Single-cell crop; bone marrow smear: 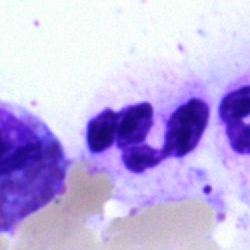Cell = neutrophil (segmented).